Pappenheim-stained. Bone marrow smear. Brightfield microscopy, 40× oil immersion
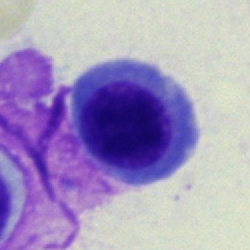
Morphology consistent with a nucleated red cell.